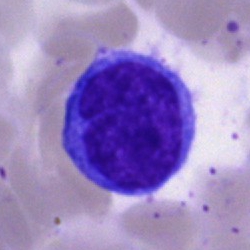 {"cell_type": "monocyte"}